Bone marrow aspirate smear; brightfield microscopy, 40× oil immersion.
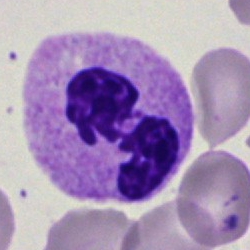

Classification: neutrophil (segmented).